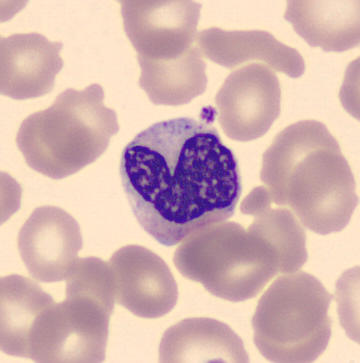
Peripheral blood film. MGG-stained.
Identified as a metamyelocyte.